Bone marrow aspirate smear: 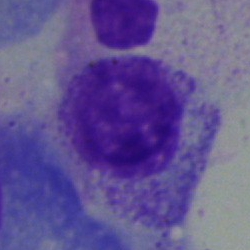

Specimen: bone marrow aspirate smear.
Classification: myelocyte.